Cropped around one cell · May-Grünwald-Giemsa/Pappenheim stain · bone marrow aspirate smear:
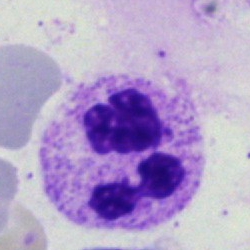Q: What type of cell is this?
A: A segmented neutrophil.